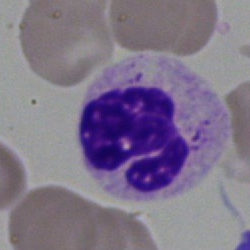Q: What is shown here?
A: Polymorphonuclear neutrophil.